Bone marrow smear — 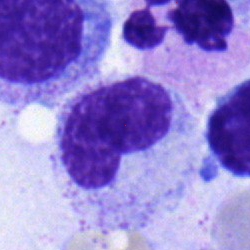
Morphological class: neutrophil (band).